Bone marrow smear; Pappenheim-stained:
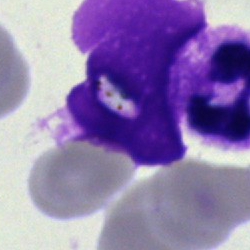

Q: What is shown here?
A: Artefact.